Bone marrow smear. Field centered on one cell. 40× oil immersion:
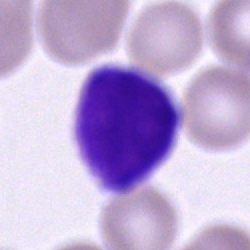 The cell is unidentifiable cell.